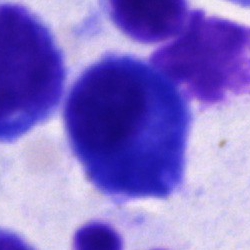Impression — plasmacyte.